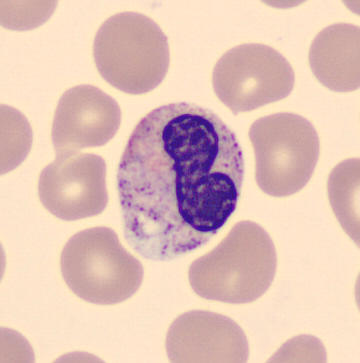Q: Identify the cell.
A: This is a band-form neutrophil.